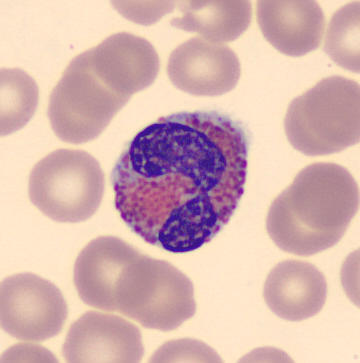
Preparation: Field centered on one cell · peripheral blood smear · automated cell imaging (CellaVision DM96).

The cell shown is an eosinophilic granulocyte.